Bone marrow aspirate smear. 250×250. Cropped around one cell: 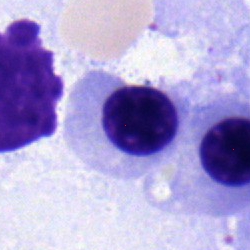
Classification: nucleated red blood cell.